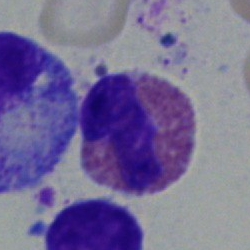Cell — eosinophilic granulocyte.